Bone marrow aspirate smear · field centered on one cell · 250×250 — 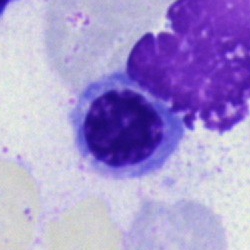

Specimen: bone marrow smear.
Cell type: normoblast.
Lineage: erythroid.